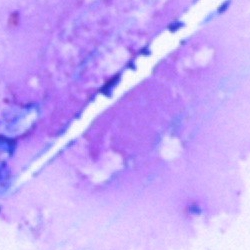Cell type — artifact.